250 by 250 pixels. Bone marrow smear.
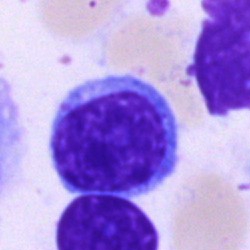

Q: What is the morphological classification of this cell?
A: A lymphocyte.